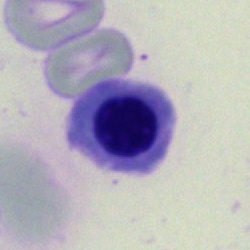{"cell_type": "nucleated red cell", "lineage": "erythroid"}